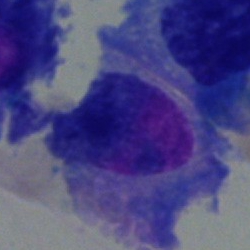

The classification is plasmacyte.